Bone marrow aspirate smear:
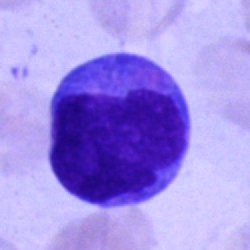 Morphological class — blast.